Bone marrow aspirate smear — 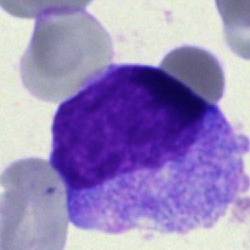Blast cell.